Bone marrow aspirate smear:
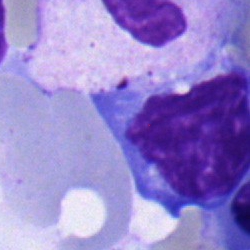

Cell type — lymphocyte.